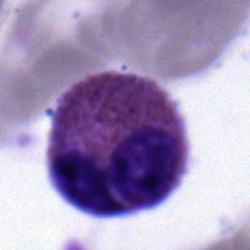

This is an eosinophilic granulocyte.